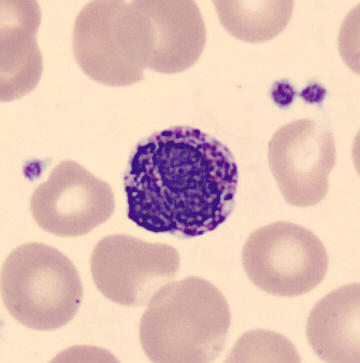

Acquisition: Peripheral blood film. MGG stain. The cell shown is a basophil.